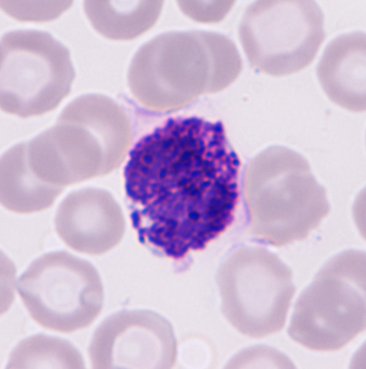Specimen: peripheral blood smear.
Cell: basophilic granulocyte.
Lineage: myeloid.